Bone marrow smear:
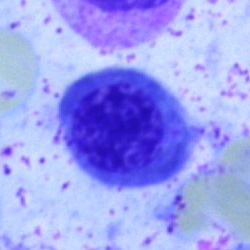

The cell type is nucleated red cell.